Bone marrow aspirate smear — 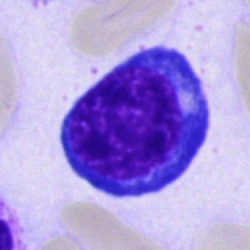
Q: Which cell type is shown here?
A: A nucleated red cell.